Bone marrow smear · May-Grünwald-Giemsa/Pappenheim stain
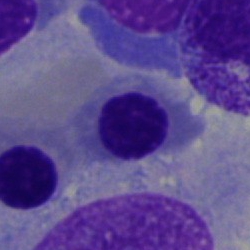 Showing an erythroblast.